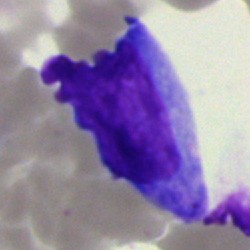 Single-cell crop from a bone marrow smear: blast cell.